250×250; bone marrow smear: 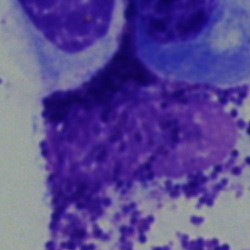 The cell type is cell not matching the other categories.